Bone marrow smear; 250×250.
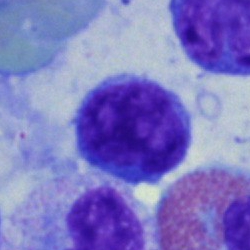

Showing a lymphocyte.